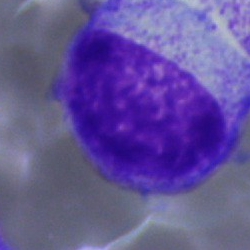 Impression → myelocyte.